May-Grünwald-Giemsa/Pappenheim stain · bone marrow aspirate smear.
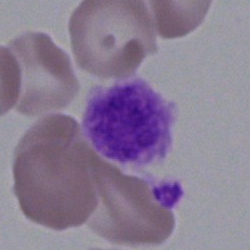 Specimen: bone marrow aspirate smear.
Classification: artifact.